250 by 250 pixels · bone marrow aspirate smear.
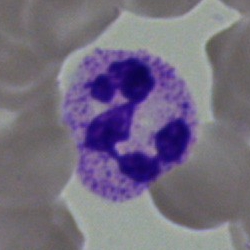
Specimen: bone marrow aspirate smear.
Classification: segmented neutrophil.
Lineage: myeloid.